Bone marrow smear
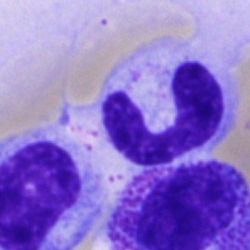
Q: Which cell type is shown here?
A: A neutrophil (band).